Bone marrow aspirate smear · May-Grünwald-Giemsa/Pappenheim stain: 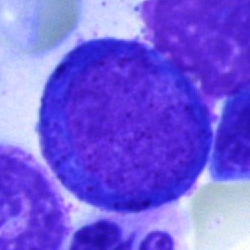
Q: What is shown here?
A: This is a nucleated red blood cell.